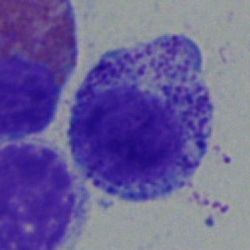Myelocyte.